Bone marrow aspirate smear; May-Grünwald-Giemsa stain — 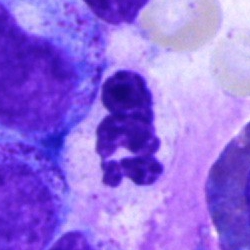 Cell type: polymorphonuclear neutrophil.